Bone marrow aspirate smear: 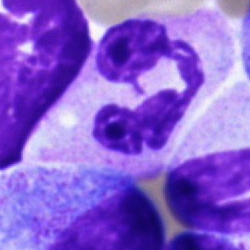
Specimen: bone marrow smear.
Morphological class: neutrophil (segmented).
Lineage: myeloid.